Bone marrow aspirate smear
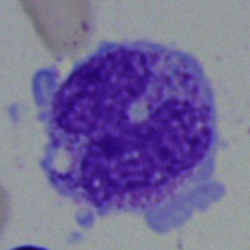Monocyte.